Bone marrow smear:
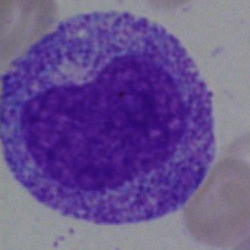 Showing a metamyelocyte.